250×250. Bone marrow aspirate smear. May-Grünwald-Giemsa stain:
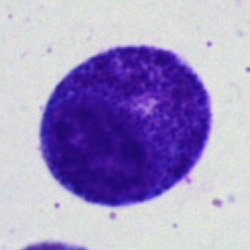Specimen: bone marrow smear.
Classification: progranulocyte.
Lineage: myeloid.